May-Grünwald-Giemsa/Pappenheim stain. Bone marrow aspirate smear: 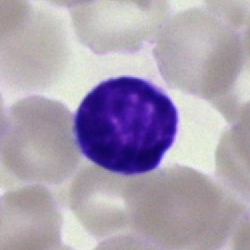The cell shown is a lymphocyte.